Bone marrow aspirate smear
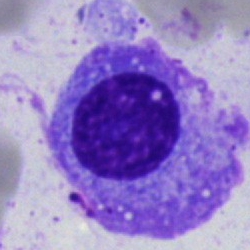 Morphology consistent with a plasmacyte.